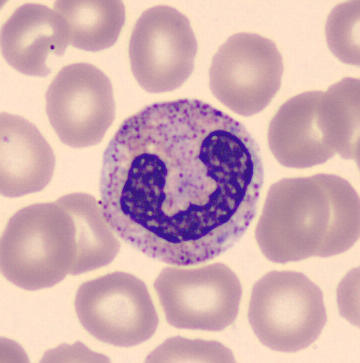Cell type — band neutrophil.

Peripheral blood smear.